Bone marrow smear:
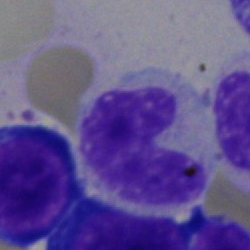 The classification is neutrophil (band).